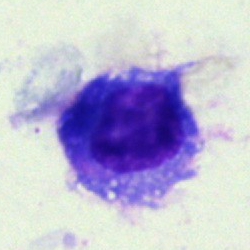 Q: Identify the cell.
A: It is a plasma cell.